MGG-stained. Bone marrow aspirate smear — 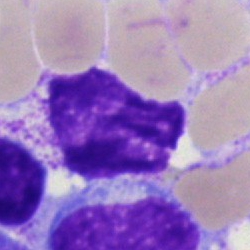 Cell = artefact.